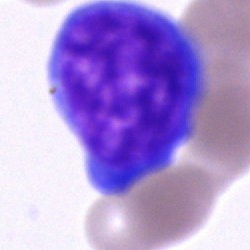The classification is blast.